Peripheral blood film.
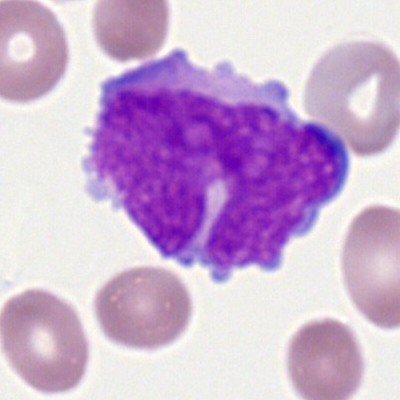 A monocyte.